Bone marrow smear
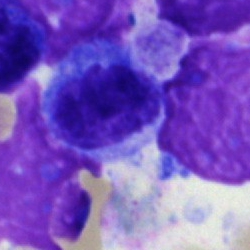Unidentifiable cell.